Bone marrow smear · single-cell crop:
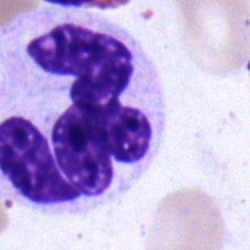
This is a segmented neutrophil.